Bone marrow smear
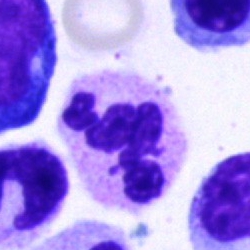Showing a segmented neutrophil.